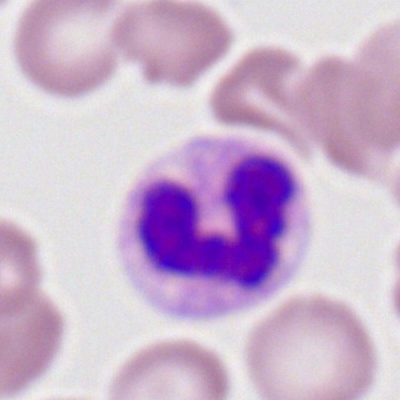The cell is neutrophil (segmented).